Bone marrow smear · cropped around one cell:
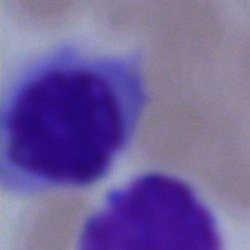 Impression → artefact.